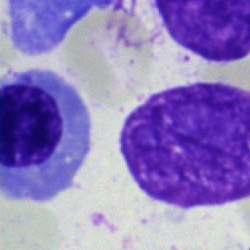 Morphology — artifact.